Bone marrow smear. Cropped around one cell: 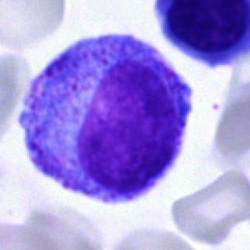
Cell — promyelocyte.